Field centered on one cell · peripheral blood film
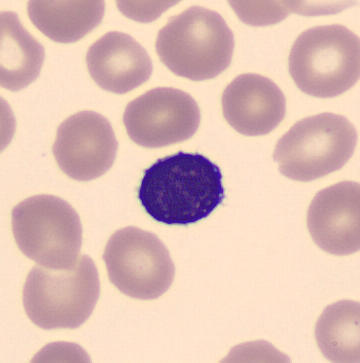This is a lymphocyte.